May-Grünwald-Giemsa/Pappenheim stain; brightfield, 40× oil-immersion objective; bone marrow aspirate smear.
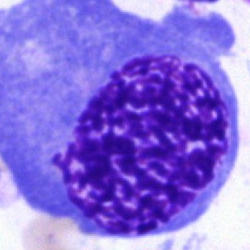Showing a normoblast.